Bone marrow smear: 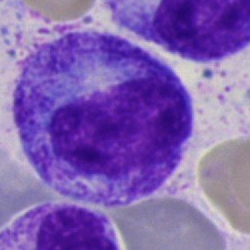Cell — progranulocyte.